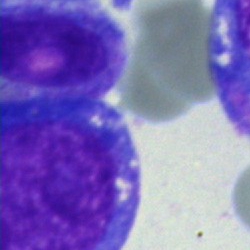

Showing a blast.